Pappenheim-stained · bone marrow aspirate smear · 250 by 250 pixels — 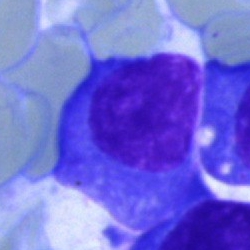Cell: plasma cell.